Bone marrow smear.
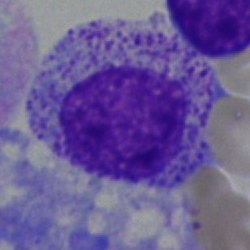
The cell shown is a band neutrophil.